Bone marrow aspirate smear: 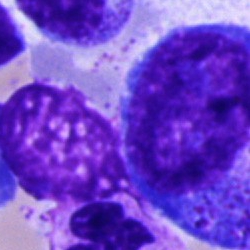
Showing a progranulocyte.